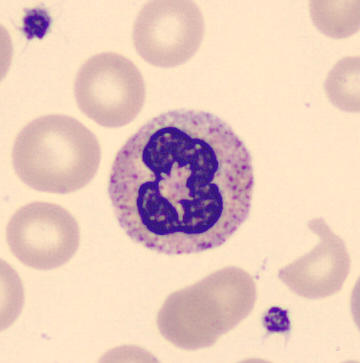 Classification = segmented neutrophil.
Image: Peripheral blood smear; automated cell imaging (CellaVision DM96).